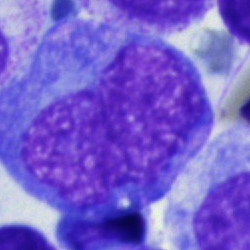

Blast.